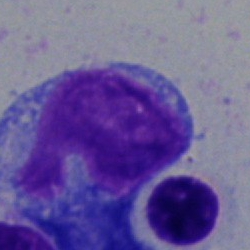Single-cell crop from a bone marrow smear: blast.